Peripheral blood smear.
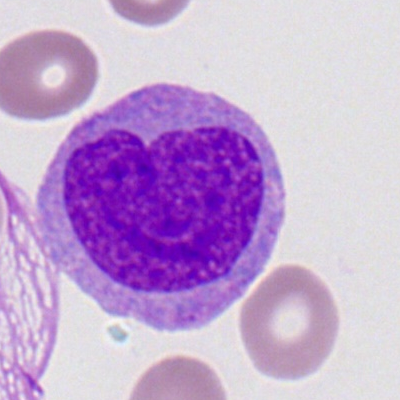
Specimen: peripheral blood smear.
Cell: myeloblast.